Bone marrow smear: 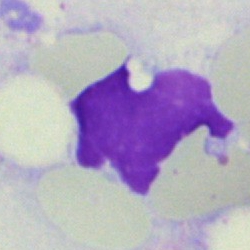

Specimen: bone marrow aspirate smear.
Classification: artifact.